Bone marrow aspirate smear.
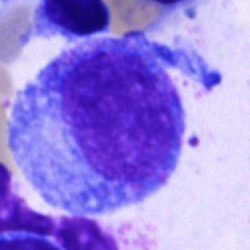

Q: Identify the cell.
A: This is a progranulocyte.